Bone marrow smear: 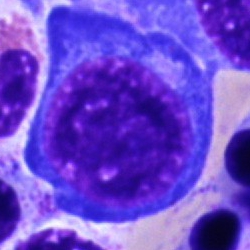

Classification = nucleated red cell.